Bone marrow smear; brightfield microscopy, 40× oil immersion; field centered on one cell
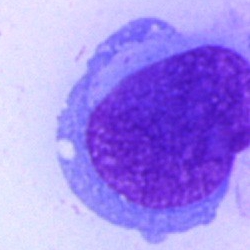Impression → blast.